Bone marrow aspirate smear; May-Grünwald-Giemsa stain: 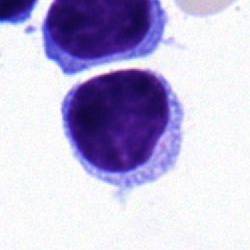
This is a lymphocyte.